Bone marrow smear.
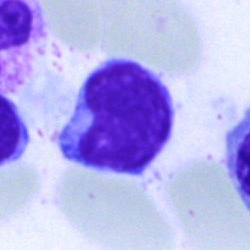

Cell at the center identified as a lymphocyte.